Bone marrow aspirate smear.
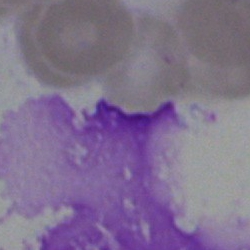Morphological class: artefact.